100× oil immersion; single-cell crop; peripheral blood film — 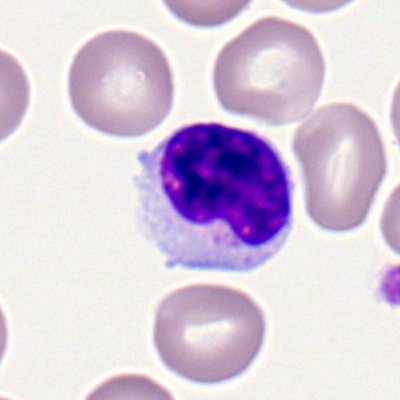The cell shown is a lymphocyte.